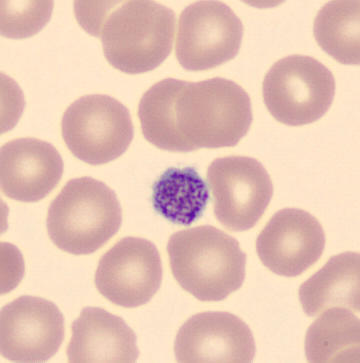
Platelet (thrombocyte).
MGG stain. Peripheral blood smear. Automated cell imaging (CellaVision DM96).